Bone marrow aspirate smear
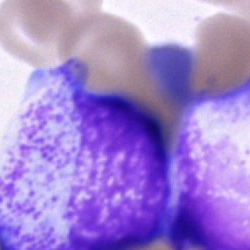

Unidentifiable cell.